Peripheral blood smear; Romanowsky-stained; M8 digital microscope (Precipoint), 100× oil immersion:
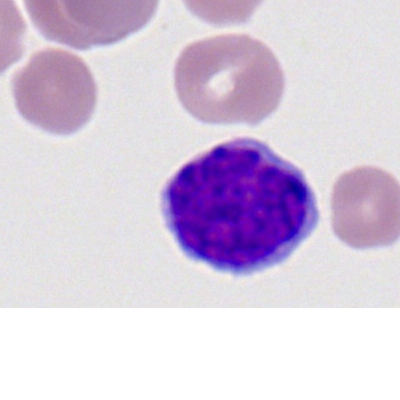

Cell at the center identified as a lymphocyte.